Bone marrow smear:
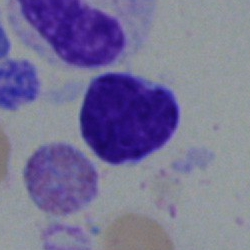

The cell type is lymphocyte.